Bone marrow smear:
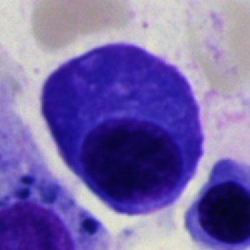
Cell type = plasma cell.